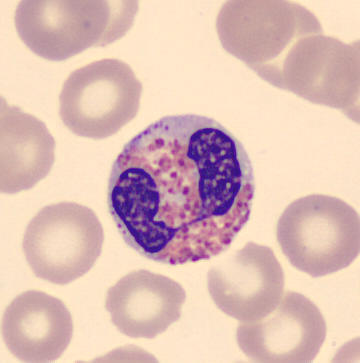

Specimen: peripheral blood smear.
Morphological class: eosinophil.
Lineage: myeloid.